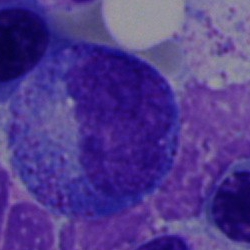

Cell = promyelocyte.